Bone marrow smear.
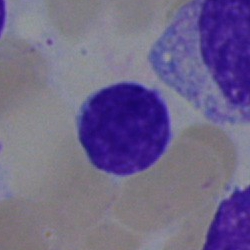Cell — lymphocyte.